MGG-stained. Bone marrow smear
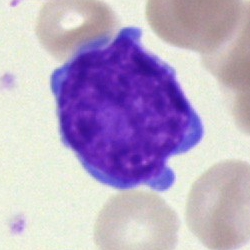 Cell — blast.